Bone marrow smear: 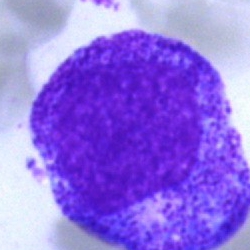
Classification — promyelocyte.